Bone marrow smear · 250×250
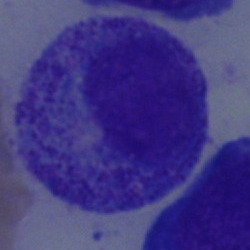

Cell type: myelocyte.